Bone marrow smear:
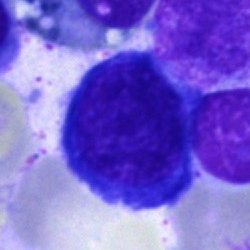

Cell: erythroblast.